250×250 px; bone marrow smear; May-Grünwald-Giemsa stain — 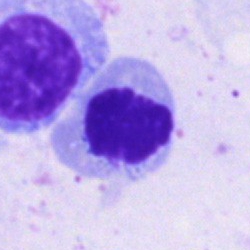Showing a nucleated red blood cell.